Bone marrow smear:
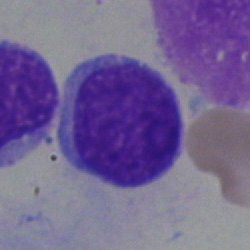Morphology → blast.